Brightfield, 40× oil-immersion objective · bone marrow smear.
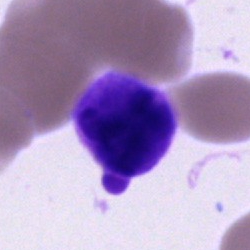 Specimen: bone marrow smear.
Cell type: artifact.